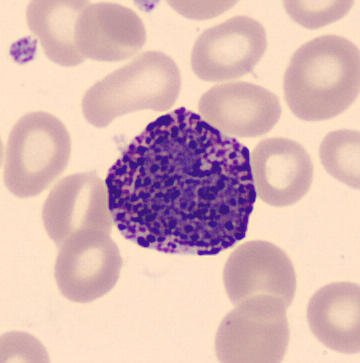
Specimen: peripheral blood film.
Cell type: basophilic granulocyte.
Lineage: myeloid.